Bone marrow smear; 250 by 250 pixels; May-Grünwald-Giemsa/Pappenheim stain — 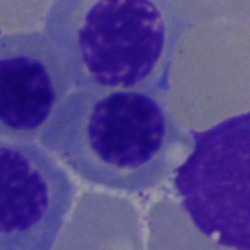Cell type — nucleated red blood cell.